Bone marrow smear:
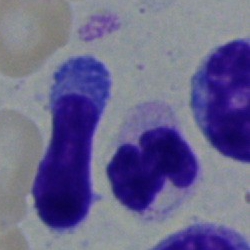

Showing a polymorphonuclear neutrophil.